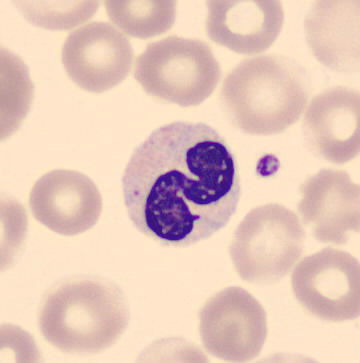Acquisition: Peripheral blood smear. The classification is band neutrophil.